Bone marrow aspirate smear. Brightfield microscopy, 40× oil immersion: 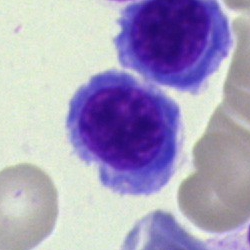
Specimen: bone marrow aspirate smear.
Cell type: nucleated red cell.
Lineage: erythroid.